Bone marrow smear.
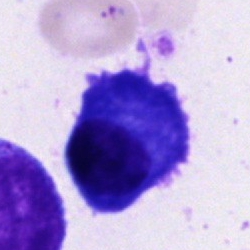A plasmacyte.